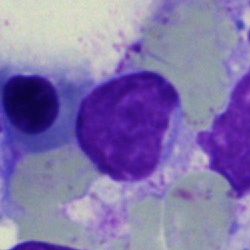
Specimen: bone marrow smear.
Morphological class: lymphocyte.